Bone marrow smear
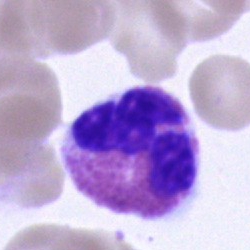

The cell shown is an eosinophil.